Bone marrow aspirate smear; 40× objective, oil immersion.
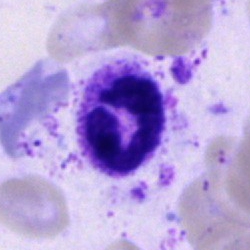 Q: What is shown here?
A: It is a neutrophil (segmented).